Bone marrow aspirate smear: 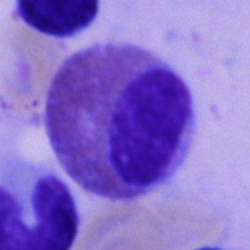

Specimen: bone marrow smear.
Classification: eosinophilic granulocyte.
Lineage: myeloid.